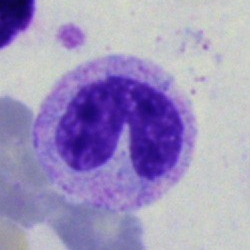

A stab cell on a bone marrow smear.